Bone marrow smear:
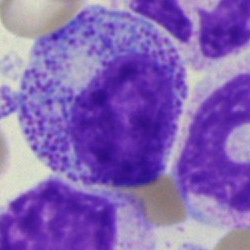
This is a progranulocyte.